Bone marrow aspirate smear:
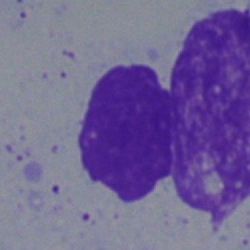 Specimen: bone marrow aspirate smear.
Morphological class: artifact.